Bone marrow aspirate smear:
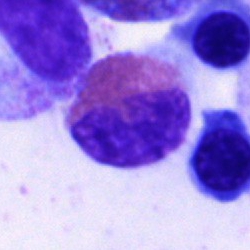
Q: Which cell type is shown here?
A: Eosinophilic granulocyte.